Bone marrow aspirate smear: 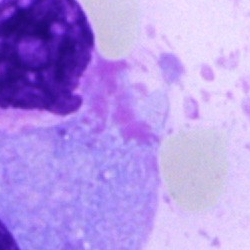
Q: What type of cell is this?
A: A plasma cell.